Bone marrow aspirate smear
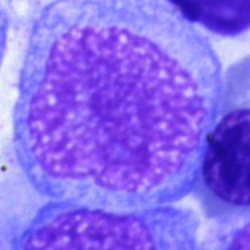 Q: What type of cell is this?
A: This is a blast cell.